Bone marrow smear. Image size 250×250 — 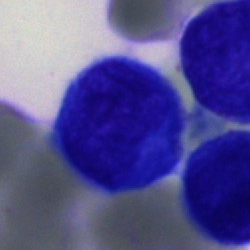
Q: What type of cell is this?
A: This is a monocyte.